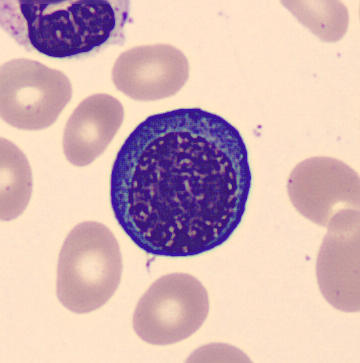 Classification — nucleated red blood cell.